Bone marrow aspirate smear
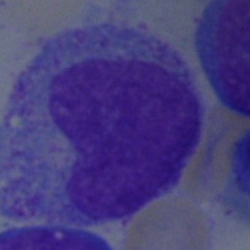

Cell = myelocyte.